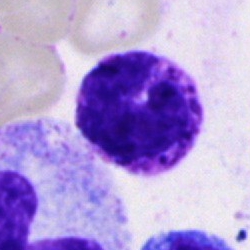 Q: What cell is this?
A: It is a basophilic granulocyte.